Bone marrow smear — 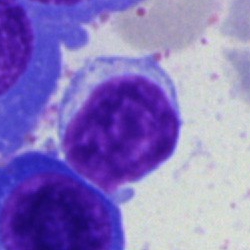

{"cell_type": "lymphocyte"}